Bone marrow aspirate smear
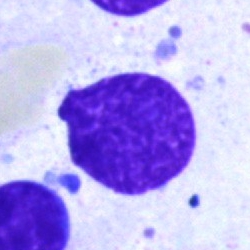
The cell type is artifact.